Bone marrow aspirate smear.
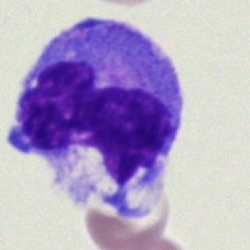
Specimen: bone marrow aspirate smear.
Cell: monocyte.
Lineage: myeloid.